Bone marrow smear
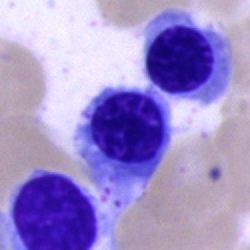
Specimen: bone marrow smear.
Cell type: nucleated red cell.
Lineage: erythroid.